Bone marrow aspirate smear:
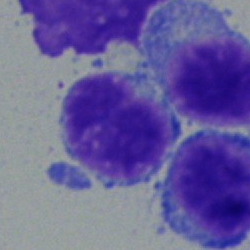 Q: What is the morphological classification of this cell?
A: It is a lymphocyte.